Peripheral blood film:
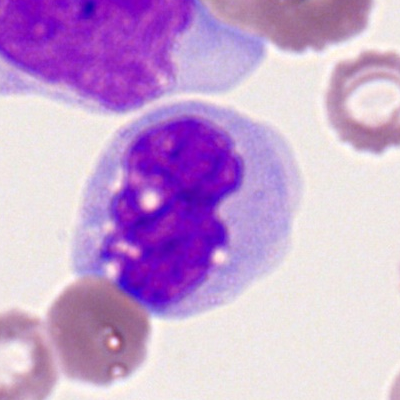

Morphological class = monocyte.